Bone marrow smear.
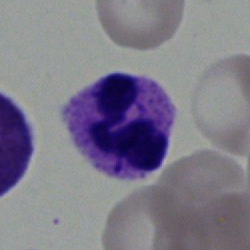 The cell shown is a segmented neutrophil.